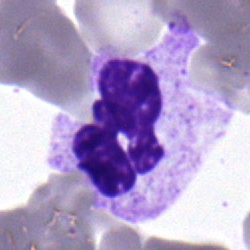

A segmented neutrophil on a bone marrow smear.